Bone marrow aspirate smear; MGG-stained
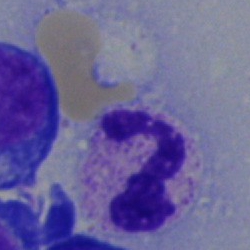 {"cell_type": "polymorphonuclear neutrophil", "lineage": "myeloid"}